Bone marrow aspirate smear · brightfield microscopy, 40× oil immersion.
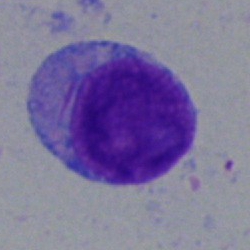 Impression → blast cell.